Bone marrow smear: 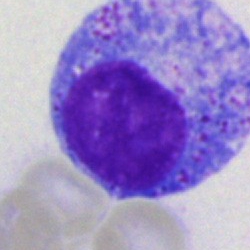 Cell type: progranulocyte.